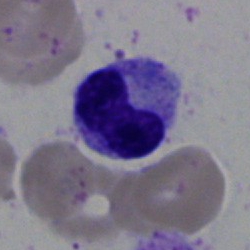

Morphology — neutrophil (band).